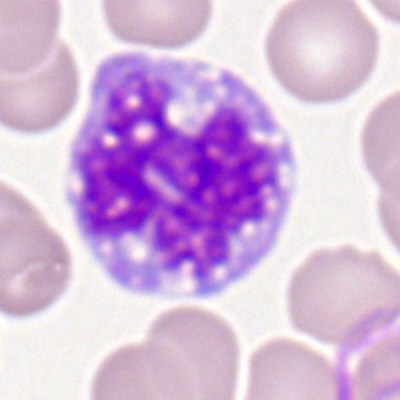
Monocyte.